Image size 250×250; May-Grünwald-Giemsa stain; bone marrow smear:
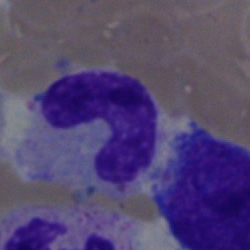Morphological class — band-form neutrophil.